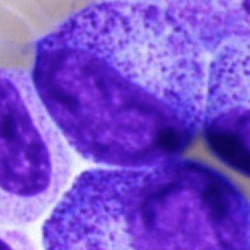 Morphology — promyelocyte.